250 by 250 pixels; bone marrow aspirate smear.
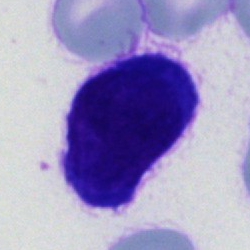

Morphology → unidentifiable cell.